Bone marrow smear. Brightfield, 40× oil-immersion objective
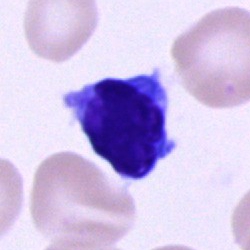
The classification is lymphocyte.